Bone marrow aspirate smear; 250 by 250 pixels — 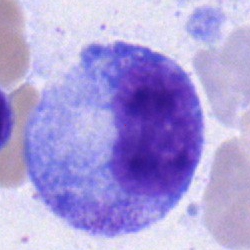 Specimen: bone marrow smear.
Classification: progranulocyte.